Peripheral blood film:
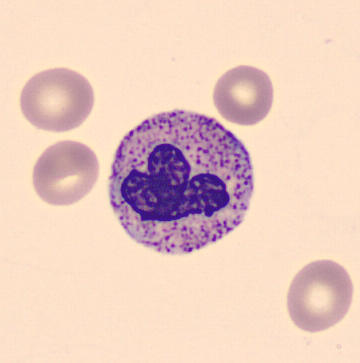Cell = band-form neutrophil.